Bone marrow aspirate smear · single-cell crop — 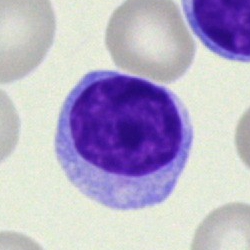Specimen: bone marrow aspirate smear.
Cell: lymphocyte.